Bone marrow smear. Single-cell crop: 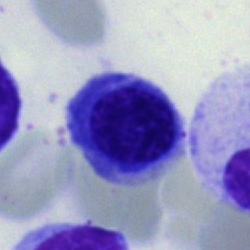 Cell at the center identified as a normoblast.